Bone marrow smear: 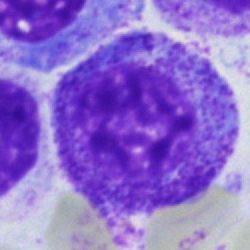
Classification = promyelocyte.